Pappenheim-stained. Bone marrow aspirate smear: 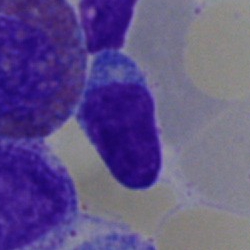 Impression → lymphocyte.